Bone marrow smear:
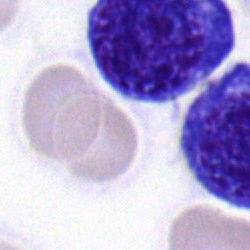
Morphology consistent with a nucleated red blood cell.